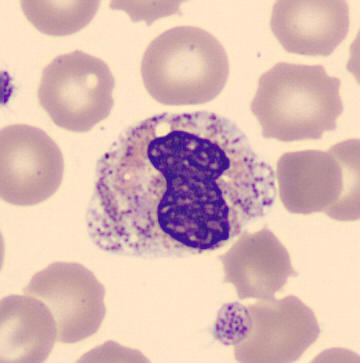

Classification: neutrophil (band).

Image: Peripheral blood film · imaged on a CellaVision DM96 analyser.